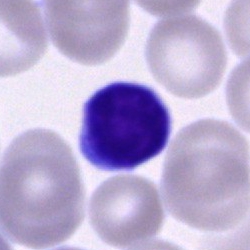

Q: What is the morphological classification of this cell?
A: A lymphocyte.